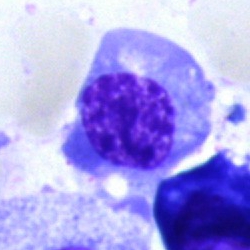
The classification is nucleated red blood cell.